MGG-stained · 250×250 px · bone marrow aspirate smear.
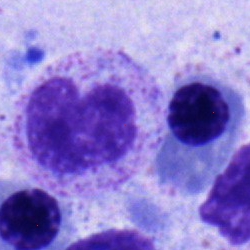

Specimen: bone marrow aspirate smear.
Cell type: metamyelocyte.
Lineage: myeloid.